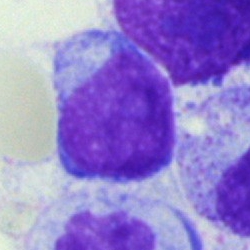 Morphology consistent with a blast cell.